Bone marrow aspirate smear; 250×250.
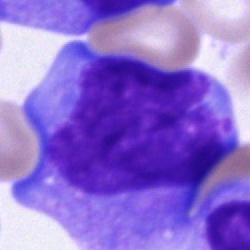Morphology consistent with a blast.